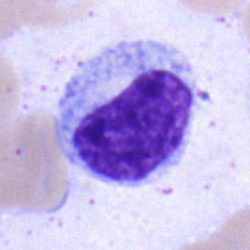

Showing a metamyelocyte.